Bone marrow smear
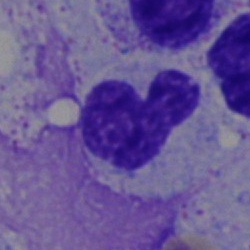Specimen: bone marrow smear.
Morphological class: stab cell.
Lineage: myeloid.